Single-cell crop; bone marrow aspirate smear:
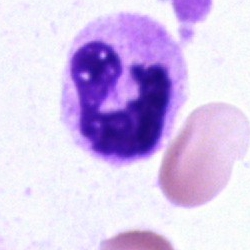 Q: What cell is this?
A: It is a neutrophil (segmented).